250×250 px. Bone marrow smear.
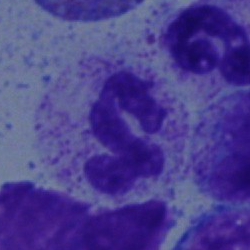
Cell — polymorphonuclear neutrophil.